Bone marrow aspirate smear — 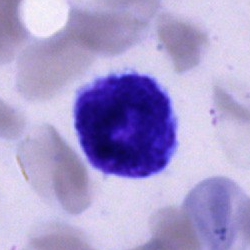 Cell type = unidentifiable cell.